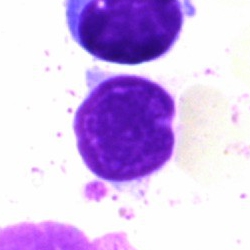A lymphocyte.